Image size 250×250. Bone marrow smear:
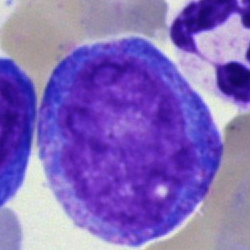 The cell type is promyelocyte.